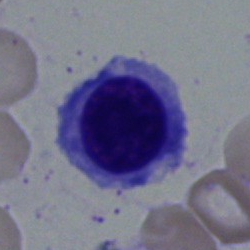 Specimen: bone marrow aspirate smear.
Morphological class: erythroblast.